Bone marrow smear: 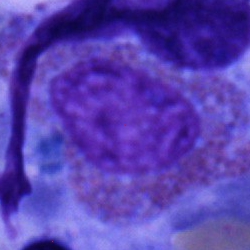

This is an eosinophil.